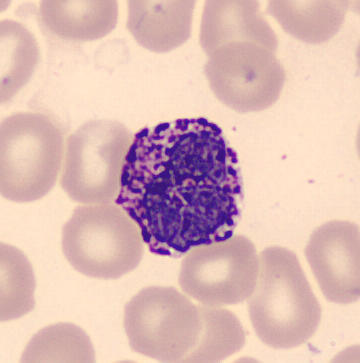

Specimen: peripheral blood film.
Cell: basophil.
Lineage: myeloid.